Bone marrow aspirate smear. 40× oil immersion
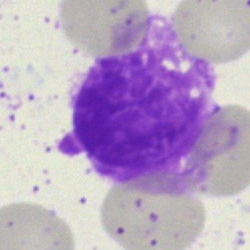

Morphological class — artifact.